Bone marrow aspirate smear. Field centered on one cell. Brightfield, 40× oil-immersion objective: 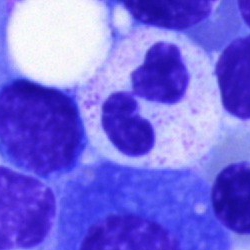Cell at the center identified as a neutrophil (segmented).